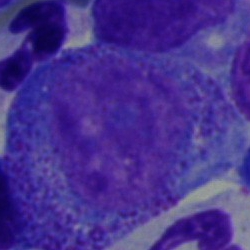
Showing a progranulocyte.